Bone marrow aspirate smear
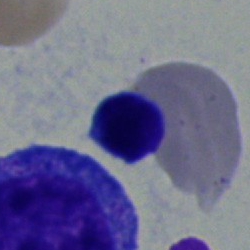 Showing a lymphocyte.